40× objective, oil immersion. Bone marrow aspirate smear. Cell of interest centered in the field — 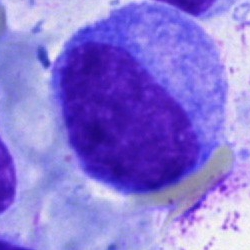Q: Which cell type is shown here?
A: This is a blast cell.